Single-cell crop; bone marrow aspirate smear; image size 250×250:
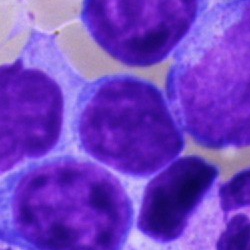

{"cell_type": "lymphocyte", "lineage": "lymphoid"}